Bone marrow smear.
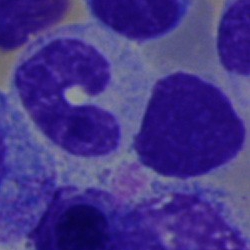 Showing a stab cell.